100× oil immersion. Peripheral blood smear:
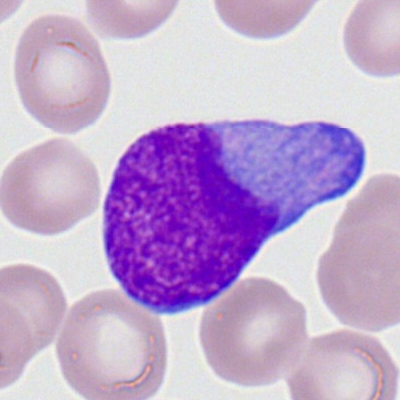 Morphological class — myeloblast.